Bone marrow smear: 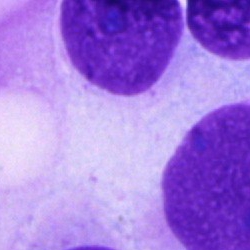

Specimen: bone marrow aspirate smear.
Cell: artefact.